Bone marrow aspirate smear: 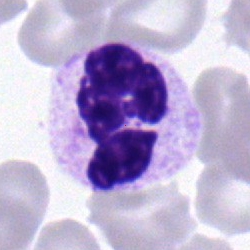 Morphology consistent with a polymorphonuclear neutrophil.